Brightfield microscopy, 40× oil immersion; cropped around one cell; bone marrow smear — 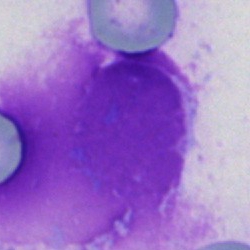

The morphological class is artefact.